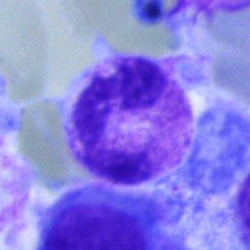
{"cell_type": "polymorphonuclear neutrophil", "lineage": "myeloid"}